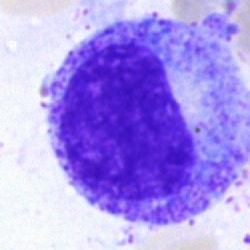Classification = promyelocyte.